40× objective, oil immersion · bone marrow aspirate smear
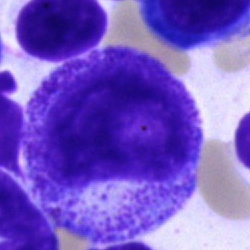Morphology — promyelocyte.